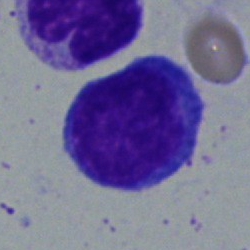Classification — blast.